Cropped around one cell · bone marrow aspirate smear.
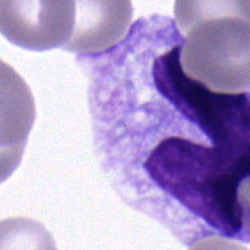

Cell type — polymorphonuclear neutrophil.